Bone marrow aspirate smear
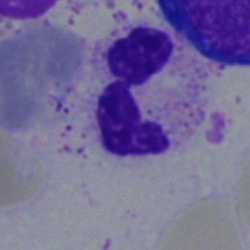 Impression — polymorphonuclear neutrophil.